Bone marrow aspirate smear: 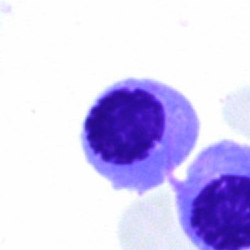The cell type is nucleated red blood cell.